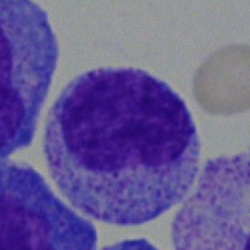
The cell shown is a myelocyte.